Bone marrow aspirate smear. 250×250 px. May-Grünwald-Giemsa stain.
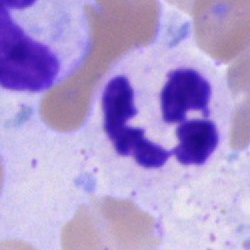 Impression — segmented neutrophil.